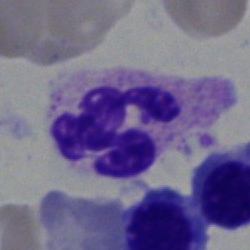Morphology → segmented neutrophil.